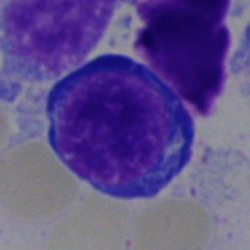

A normoblast.